Bone marrow aspirate smear · 250×250
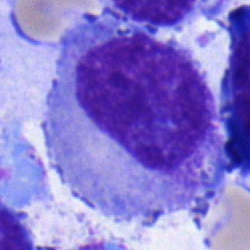
Specimen: bone marrow smear.
Cell type: progranulocyte.
Lineage: myeloid.